Bone marrow aspirate smear.
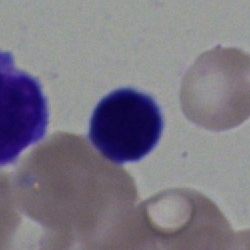A lymphocyte.